250×250 · bone marrow smear · brightfield, 40× oil-immersion objective
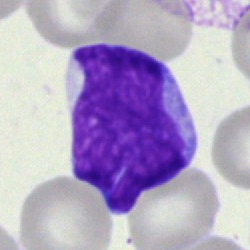 Q: Identify the cell.
A: This is a blast.